Image size 250×250 · bone marrow smear · May-Grünwald-Giemsa stain:
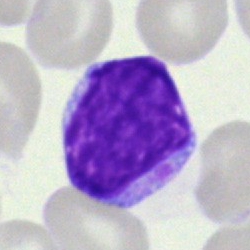
A blast.